Single-cell crop. Brightfield microscopy, 40× oil immersion. Bone marrow aspirate smear — 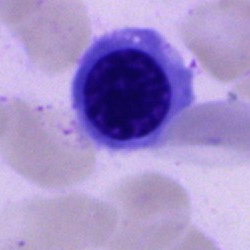

Nucleated red blood cell.